Bone marrow smear: 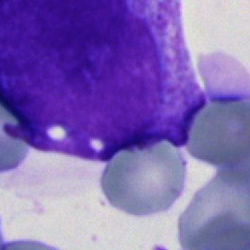
Q: What type of cell is this?
A: It is a blast cell.